Bone marrow aspirate smear
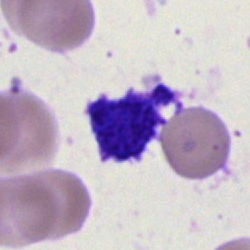
{"cell_type": "artifact"}